Bone marrow smear: 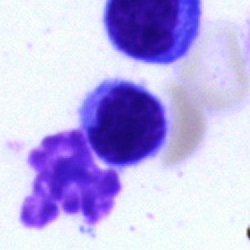

The cell is lymphocyte.